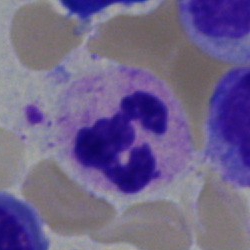
Specimen: bone marrow smear.
Cell type: neutrophil (segmented).
Lineage: myeloid.